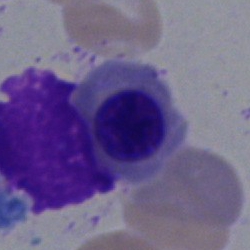Cell = normoblast.